Bone marrow smear; May-Grünwald-Giemsa stain; cropped around one cell
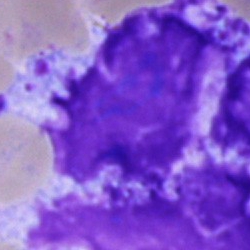

Specimen: bone marrow smear.
Morphological class: artifact.